Bone marrow aspirate smear
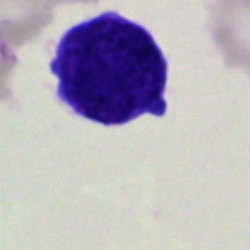
Morphological class: blast.